250×250; bone marrow smear.
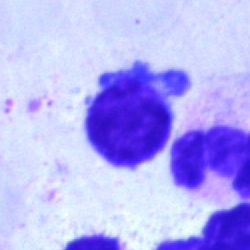Cell at the center identified as a lymphocyte.